Brightfield, 40× oil-immersion objective · bone marrow aspirate smear · image size 250×250 — 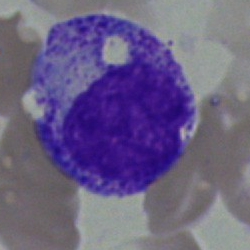

Specimen: bone marrow smear.
Cell: myelocyte.